Field centered on one cell. Bone marrow smear. May-Grünwald-Giemsa/Pappenheim stain.
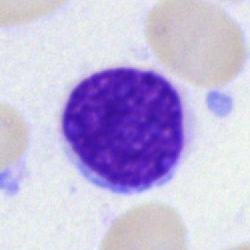

Morphological class — lymphocyte.